Cell of interest centered in the field · bone marrow aspirate smear: 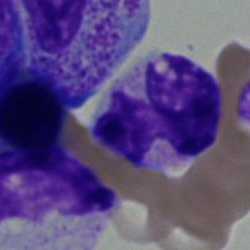
Morphology → band-form neutrophil.